Bone marrow aspirate smear. MGG-stained:
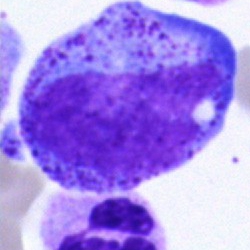

Cell type — progranulocyte.